Bone marrow aspirate smear: 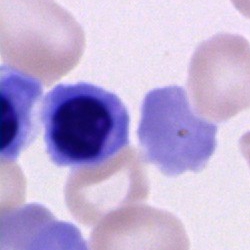 Morphological class: nucleated red cell.